Bone marrow aspirate smear
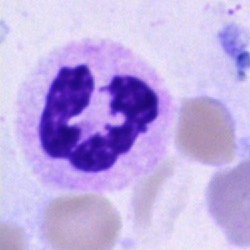 Morphology consistent with a polymorphonuclear neutrophil.